Bone marrow smear.
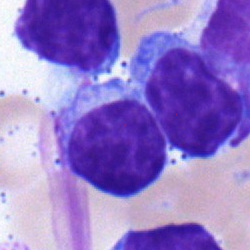
{"cell_type": "segmented neutrophil", "lineage": "myeloid"}